Peripheral blood film. 100× oil immersion. Cropped around one cell — 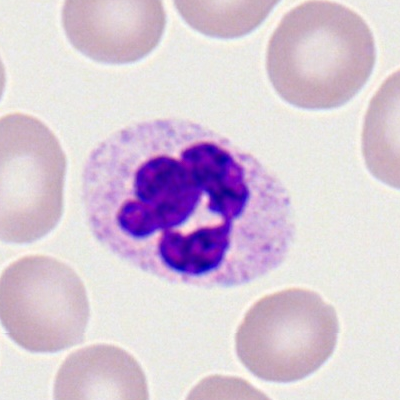 Specimen: peripheral blood film.
Cell type: polymorphonuclear neutrophil.
Lineage: myeloid.